Bone marrow smear — 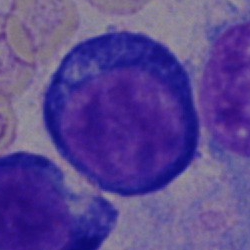 Morphological class: pronormoblast.